May-Grünwald-Giemsa/Pappenheim stain. Bone marrow aspirate smear. 250×250 — 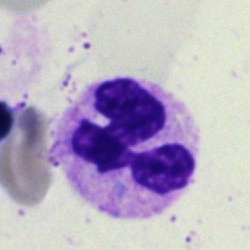

Q: What is the morphological classification of this cell?
A: This is a polymorphonuclear neutrophil.